Bone marrow smear: 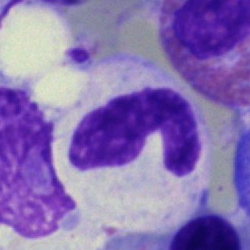 Specimen: bone marrow aspirate smear.
Classification: segmented neutrophil.